Bone marrow smear · MGG-stained: 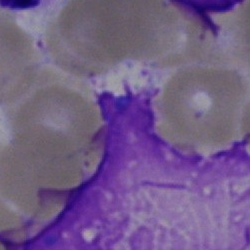{"cell_type": "artefact"}